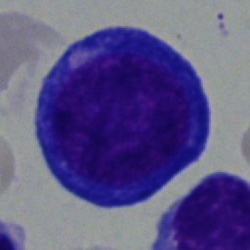

Q: What is shown here?
A: Pronormoblast.